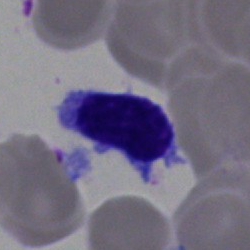

Impression → lymphocyte.